Bone marrow smear
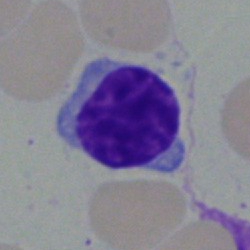

Lymphocyte.